Bone marrow smear. Field centered on one cell. May-Grünwald-Giemsa/Pappenheim stain.
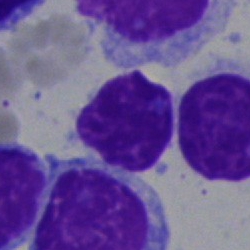Q: What is the morphological classification of this cell?
A: This is a lymphocyte.